May-Grünwald-Giemsa stain · bone marrow smear: 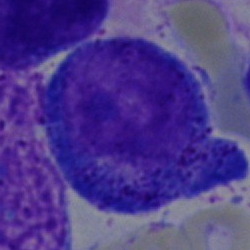
Cell type: promyelocyte.